Bone marrow aspirate smear · brightfield, 40× oil-immersion objective
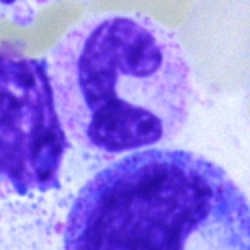

Morphology consistent with a band neutrophil.